Bone marrow smear; 250×250.
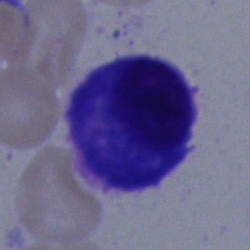
Q: What is shown here?
A: A metamyelocyte.